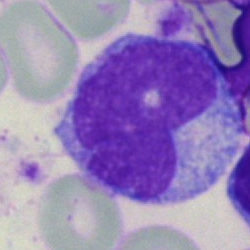
The morphological class is monocyte.